250×250; single-cell crop; bone marrow smear:
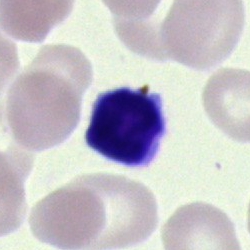 Cell: lymphocyte.